Bone marrow smear; 250 by 250 pixels.
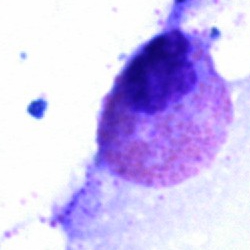Morphology — eosinophil.